Bone marrow aspirate smear: 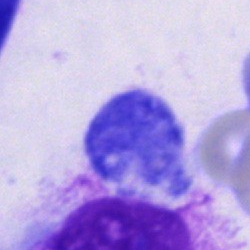 Morphology consistent with an other cell type.